Peripheral blood film:
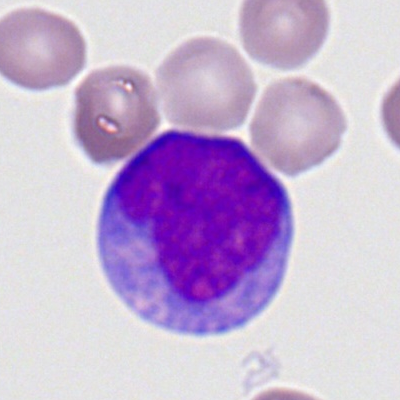
Morphology consistent with a myeloblast.